Bone marrow aspirate smear.
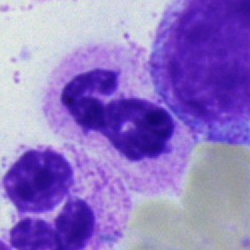The cell shown is a polymorphonuclear neutrophil.